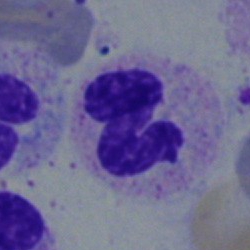 Single-cell crop from a bone marrow smear: band neutrophil.